Peripheral blood film — 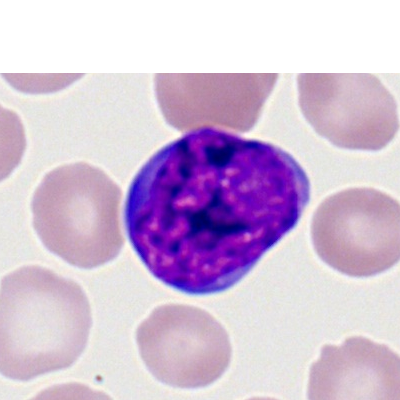

Classification = myeloblast.